Bone marrow aspirate smear · cell of interest centered in the field:
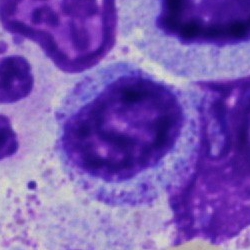
Morphological class — myelocyte.